Cell of interest centered in the field · bone marrow smear.
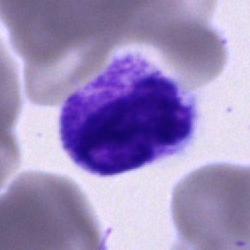Polymorphonuclear neutrophil.